Image size 250×250. Bone marrow aspirate smear — 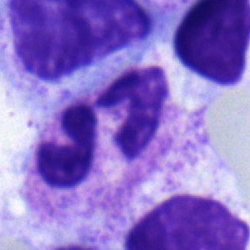
The cell shown is a neutrophil (segmented).